Brightfield, 40× oil-immersion objective · bone marrow smear: 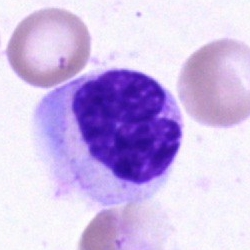

Classification: metamyelocyte.